Brightfield microscopy, 40× oil immersion · bone marrow smear: 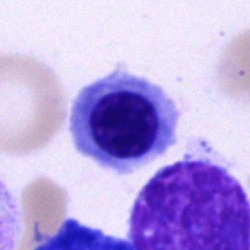

Cell type = normoblast.